Bone marrow smear.
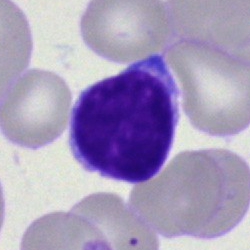Lymphocyte.